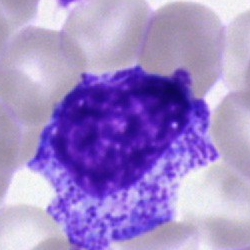

Impression — myelocyte.